Bone marrow smear. Single-cell crop:
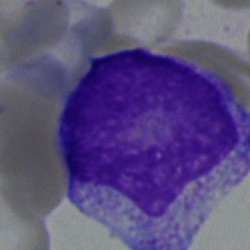The classification is myelocyte.